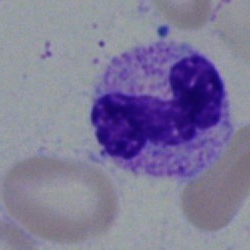

Impression — neutrophil (band).